Brightfield, 40× oil-immersion objective. Bone marrow smear.
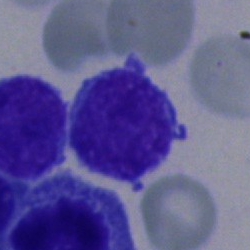
Morphology — lymphocyte.